Peripheral blood film.
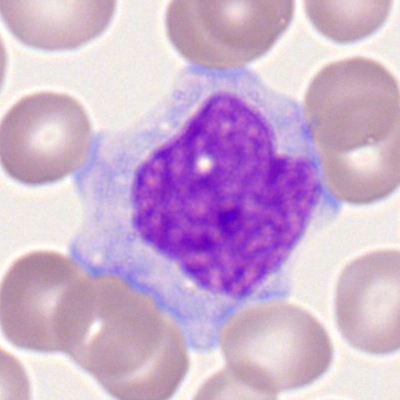Morphology → monocyte.